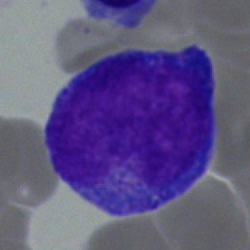
Bone marrow aspirate smear, cell at the center — promyelocyte.